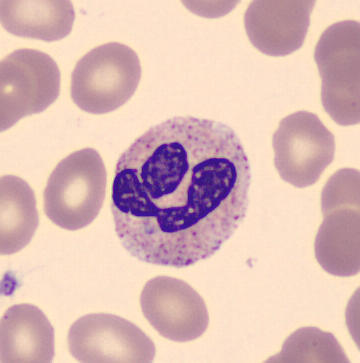
This is a polymorphonuclear neutrophil.

Peripheral blood film.